May-Grünwald-Giemsa stain · field centered on one cell · bone marrow smear: 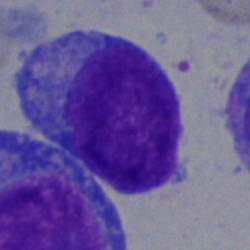
This is a blast cell.